Bone marrow aspirate smear. MGG-stained
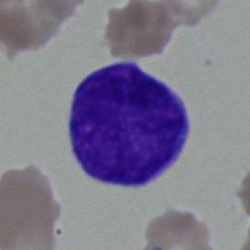 Q: What is shown here?
A: Blast.